Bone marrow aspirate smear.
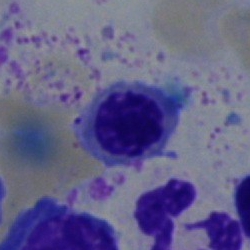

Q: What type of cell is this?
A: A nucleated red cell.